May-Grünwald-Giemsa/Pappenheim stain; bone marrow aspirate smear — 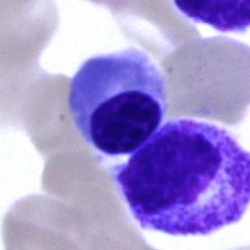Q: Identify the cell.
A: This is a nucleated red blood cell.